Bone marrow aspirate smear — 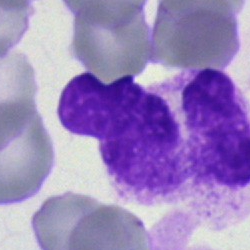
Q: What is shown here?
A: This is an artefact.